May-Grünwald-Giemsa/Pappenheim stain; 40× oil immersion; bone marrow aspirate smear
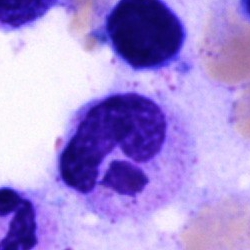

The cell type is neutrophil (segmented).